Bone marrow smear.
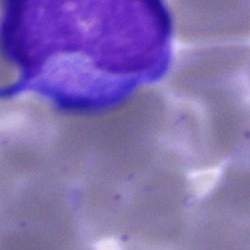Q: What is shown here?
A: An artifact.